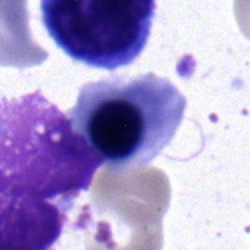The cell type is nucleated red cell.